40× oil immersion. Bone marrow aspirate smear
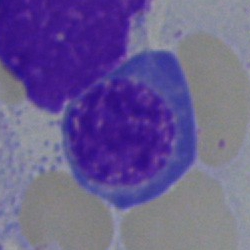

This is a nucleated red blood cell.